Peripheral blood film.
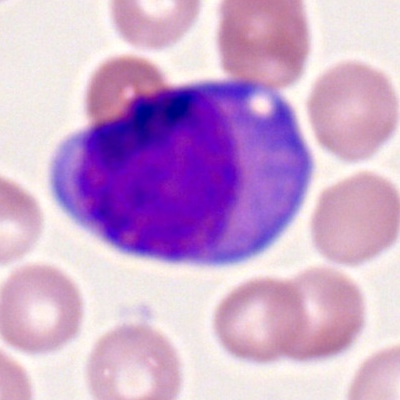Morphology — myeloblast.